MGG-stained. Bone marrow aspirate smear
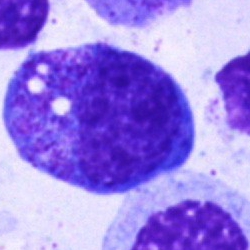
A promyelocyte.